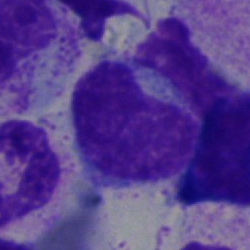
Q: What is the morphological classification of this cell?
A: This is a lymphocyte.